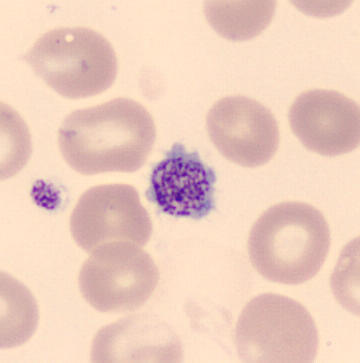Image: Image size 360×363 · peripheral blood film. Morphology consistent with a thrombocyte.